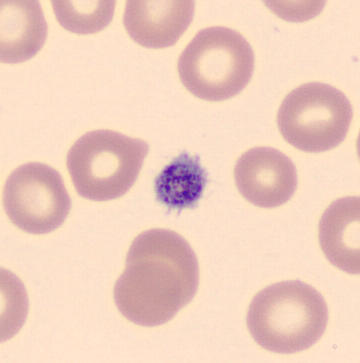 Morphological class = platelet (thrombocyte).

Image: May Grünwald-Giemsa stain · peripheral blood smear.